Bone marrow aspirate smear: 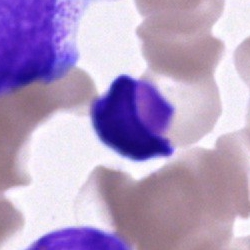Specimen: bone marrow smear.
Cell: unidentifiable cell.